Image size 400×400 · peripheral blood smear: 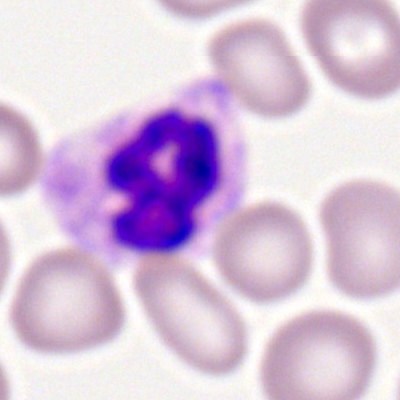

This is a neutrophil (segmented).